Bone marrow aspirate smear. May-Grünwald-Giemsa/Pappenheim stain. Brightfield microscopy, 40× oil immersion.
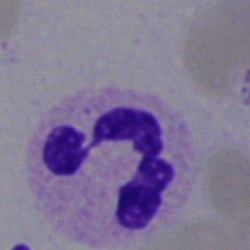

Q: What cell is this?
A: This is a neutrophil (segmented).